Peripheral blood smear; Romanowsky-stained; 100× objective, oil immersion:
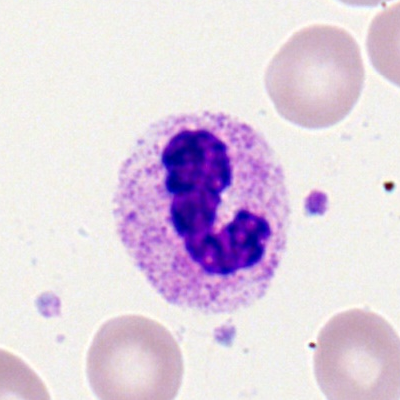Cell type = polymorphonuclear neutrophil.